Bone marrow aspirate smear:
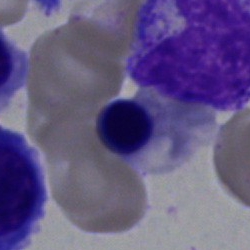
The cell is nucleated red cell.